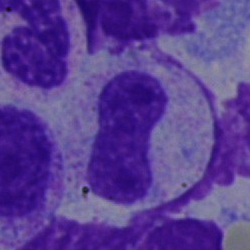
Showing a stab cell.